40× objective, oil immersion; bone marrow aspirate smear.
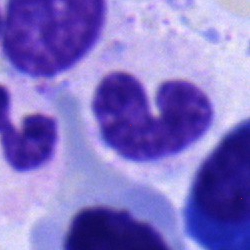

Impression → stab cell.